Brightfield, 40× oil-immersion objective. MGG-stained. Bone marrow aspirate smear: 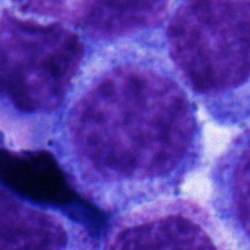The classification is promyelocyte.